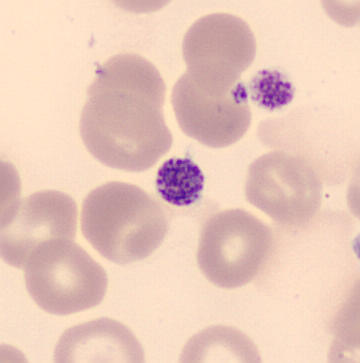
Preparation: 360×363 px; peripheral blood smear.

Platelet.